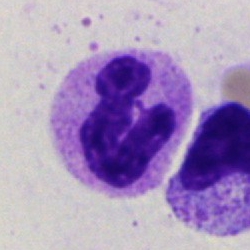
Impression — segmented neutrophil.